Peripheral blood smear. 400×400 — 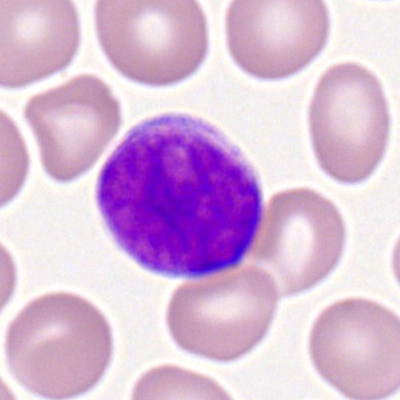 Q: Identify the cell.
A: This is a myeloblast.